Bone marrow aspirate smear · image size 250×250 · brightfield, 40× oil-immersion objective
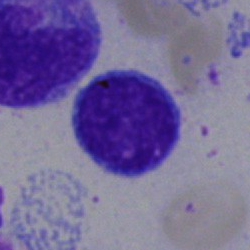

Cell at the center identified as a lymphocyte.